Bone marrow smear
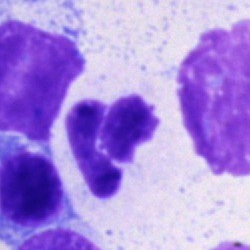

Q: What type of cell is this?
A: A polymorphonuclear neutrophil.